Bone marrow smear. Brightfield microscopy, 40× oil immersion. MGG-stained
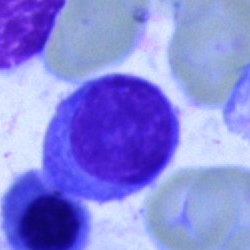
Classification: plasmacyte.